400 by 400 pixels · peripheral blood smear · Romanowsky stain — 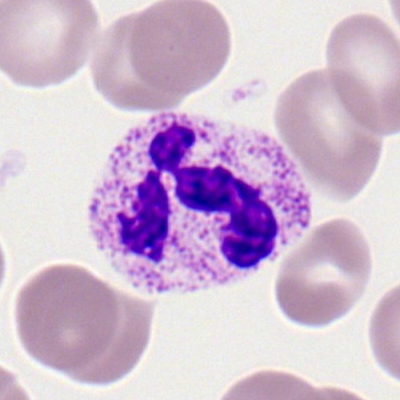 Morphology → segmented neutrophil.